Bone marrow aspirate smear: 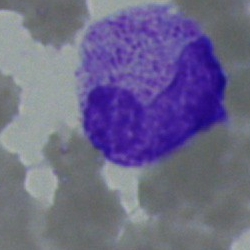Morphological class — neutrophil (band).